Cell of interest centered in the field · Pappenheim-stained · bone marrow aspirate smear — 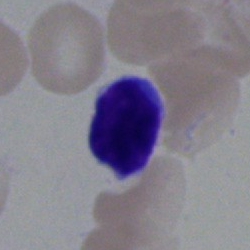
Lymphocyte.